May-Grünwald-Giemsa stain · bone marrow smear — 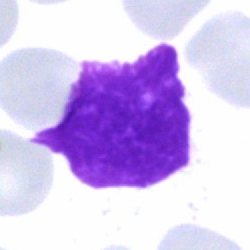 A Gumprecht shadow.